Brightfield microscopy, 40× oil immersion · bone marrow smear
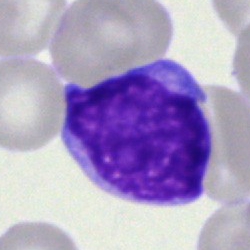 Morphology — blast.